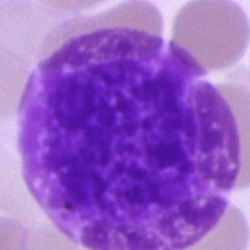
The classification is artifact.